Bone marrow smear — 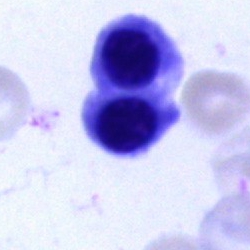

Q: Which cell type is shown here?
A: This is an erythroblast.